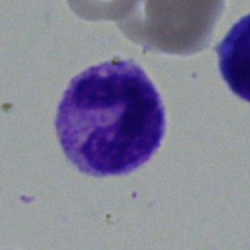
Impression — neutrophil (band).